Peripheral blood film:
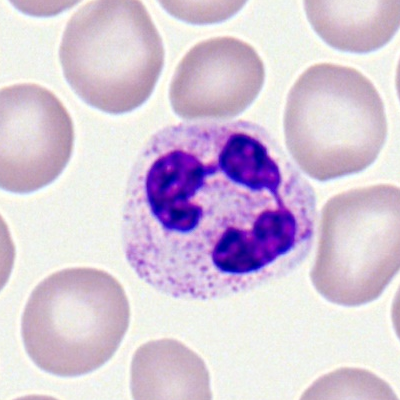

A neutrophil (segmented).